Bone marrow aspirate smear
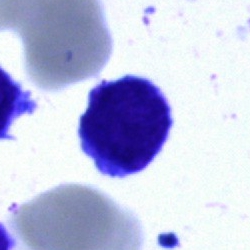

Cell at the center identified as a lymphocyte.